40× objective, oil immersion; bone marrow aspirate smear: 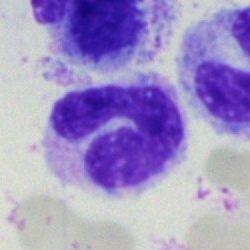 Morphological class — stab cell.